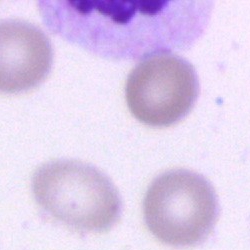

Morphological class: unidentifiable cell.